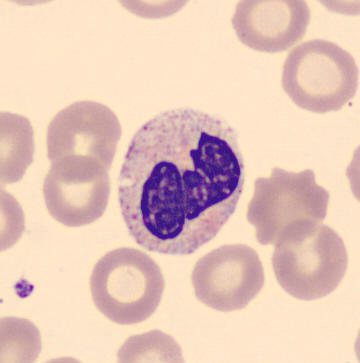Specimen: peripheral blood film.
Morphological class: polymorphonuclear neutrophil.